MGG-stained · bone marrow smear · brightfield microscopy, 40× oil immersion: 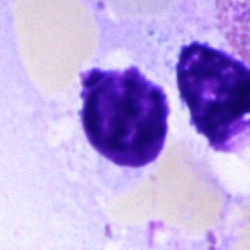Morphological class: artifact.